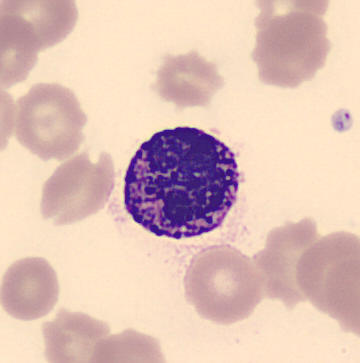

This is a basophil.

Acquisition: Peripheral blood film.